Bone marrow aspirate smear:
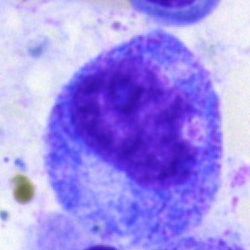

Specimen: bone marrow aspirate smear.
Classification: progranulocyte.
Lineage: myeloid.